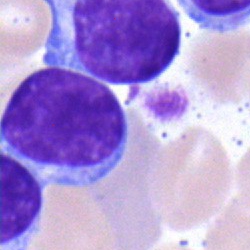 Q: What cell is this?
A: This is a lymphocyte.